Bone marrow smear
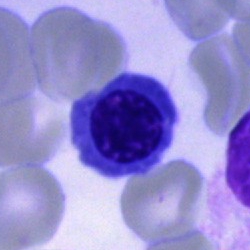
The cell is normoblast.